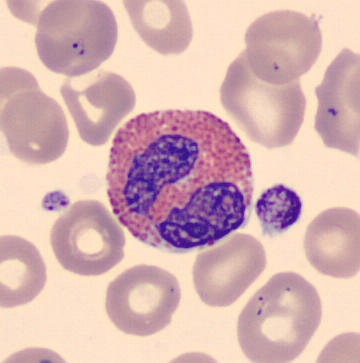

An eosinophilic granulocyte. Image: Peripheral blood smear; cell of interest centered in the field.